Bone marrow smear.
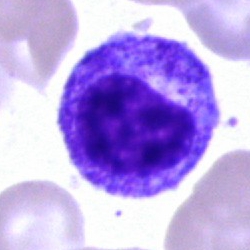

Cell: myelocyte.